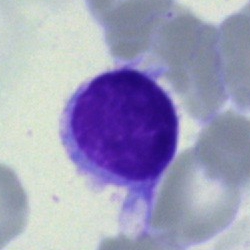

Showing a lymphocyte.